Cropped around one cell · bone marrow aspirate smear — 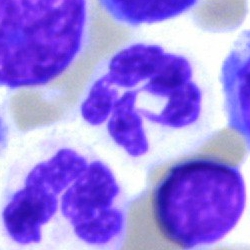
Showing a polymorphonuclear neutrophil.